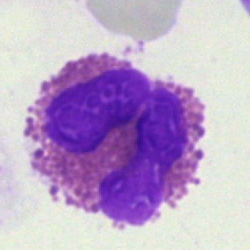

Bone marrow smear showing an eosinophilic granulocyte.